Cell of interest centered in the field · bone marrow aspirate smear: 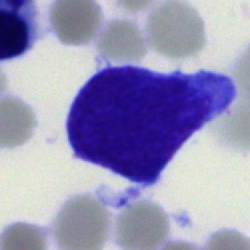 Classification — blast cell.